40× objective, oil immersion · MGG-stained · bone marrow smear.
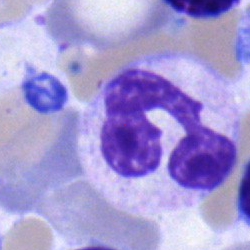A neutrophil (segmented).